Bone marrow aspirate smear
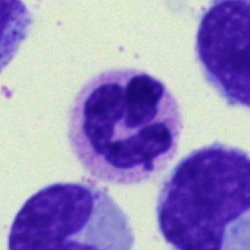A segmented neutrophil.